Bone marrow smear — 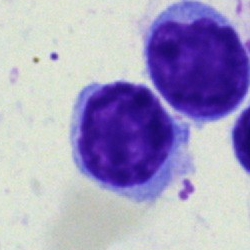{"cell_type": "lymphocyte"}